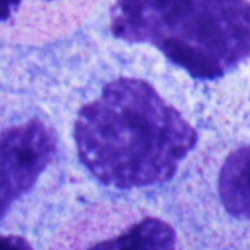 Cell: monocyte.